Pappenheim-stained; bone marrow smear; image size 250×250:
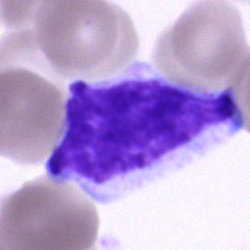
Cell type: unidentifiable cell.